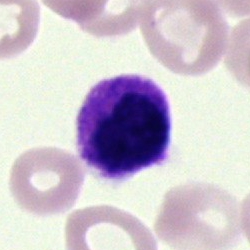Bone marrow aspirate smear, cell at the center — artifact.